Bone marrow aspirate smear. Brightfield, 40× oil-immersion objective
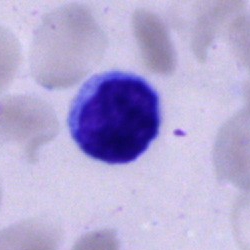Impression — lymphocyte.